Cropped around one cell; bone marrow smear; MGG-stained:
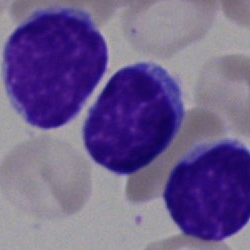 A lymphocyte.